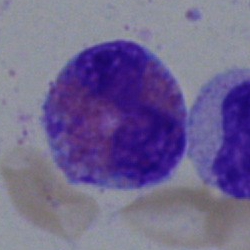 An eosinophil.